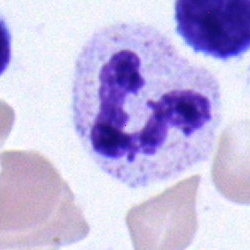
Bone marrow smear showing a neutrophil (segmented).